Bone marrow aspirate smear · 250×250 px — 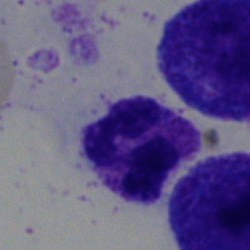 Morphological class: neutrophil (segmented).